250×250 px · bone marrow smear · Pappenheim-stained.
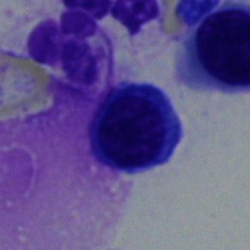

Morphological class = lymphocyte.